Bone marrow smear
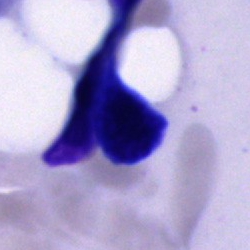 Specimen: bone marrow aspirate smear.
Cell type: artifact.